Peripheral blood film
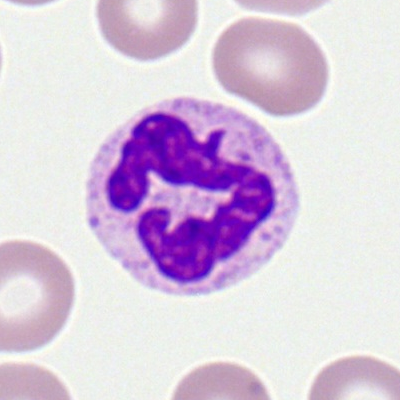

Cell type — segmented neutrophil.